Bone marrow aspirate smear: 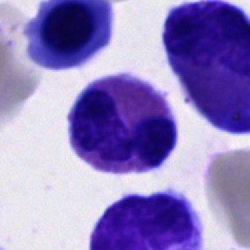

The morphological class is eosinophil.